Cell of interest centered in the field. Bone marrow aspirate smear. 40× objective, oil immersion: 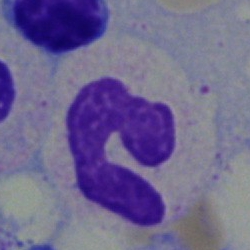

The morphological class is neutrophil (band).